Bone marrow smear: 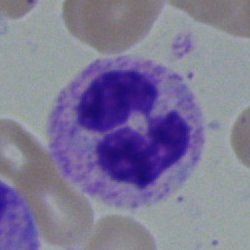 The cell shown is a neutrophil (segmented).